Bone marrow smear; 40× objective, oil immersion:
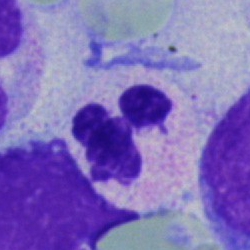
The classification is neutrophil (segmented).